Bone marrow smear · cropped around one cell: 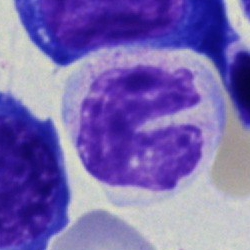

Showing a band-form neutrophil.